Bone marrow smear
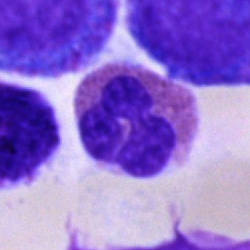{"cell_type": "eosinophil", "lineage": "myeloid"}